Bone marrow aspirate smear · cropped around one cell — 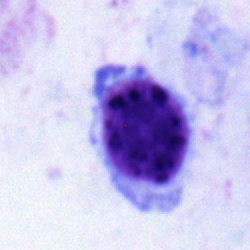Morphological class: lymphocyte.